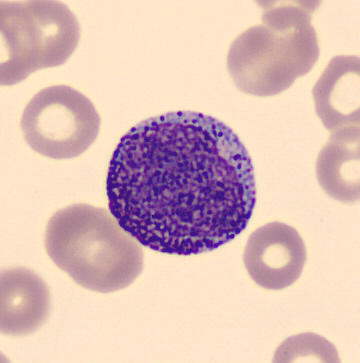

This is a promyelocyte.
Preparation: Field centered on one cell. Peripheral blood film.